Bone marrow smear: 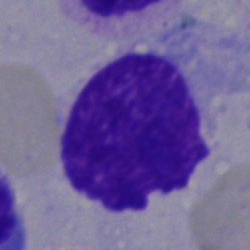 The cell is artifact.